May-Grünwald-Giemsa stain · bone marrow smear · field centered on one cell.
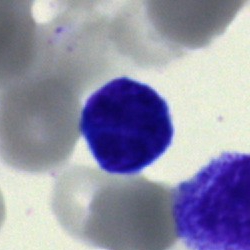 Morphological class: unidentifiable cell.